Bone marrow smear. Cell of interest centered in the field: 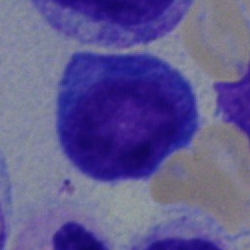 Morphology — monocyte.